Peripheral blood film · 400×400 px: 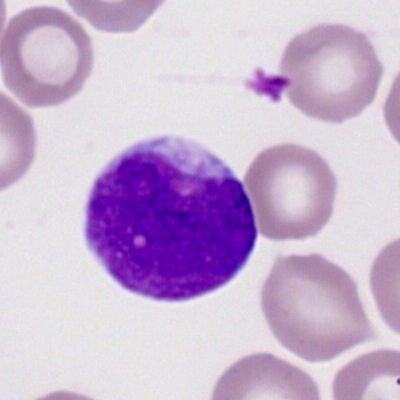

Q: What cell is this?
A: Myeloblast.